Bone marrow aspirate smear — 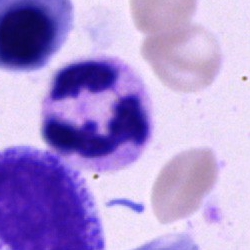

The cell shown is a polymorphonuclear neutrophil.